Image size 250×250. Field centered on one cell. Bone marrow smear.
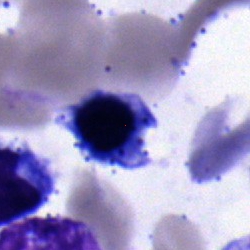 Showing an erythroblast.